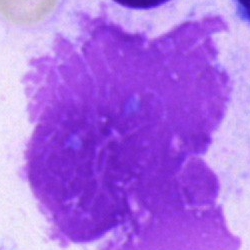
Specimen: bone marrow aspirate smear.
Cell type: artifact.